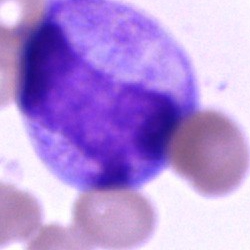
{"cell_type": "promyelocyte", "lineage": "myeloid"}